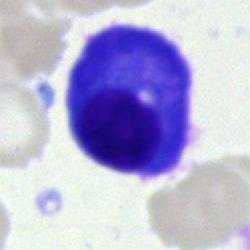

Q: What cell is this?
A: Plasmacyte.